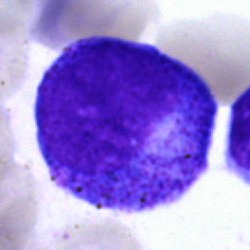 Cell type: promyelocyte.